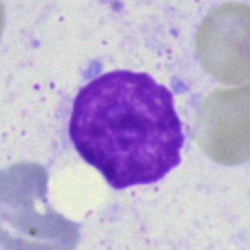 Q: What is shown here?
A: An artifact.